Brightfield microscopy, 40× oil immersion. 250 by 250 pixels. Bone marrow aspirate smear.
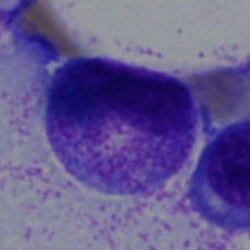

Specimen: bone marrow aspirate smear.
Cell type: neutrophil (band).